250×250 px. Bone marrow smear — 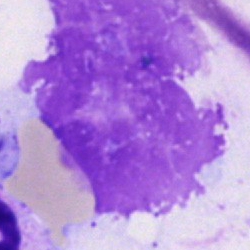
The cell shown is an artifact.